Cropped around one cell · brightfield, 40× oil-immersion objective · bone marrow aspirate smear:
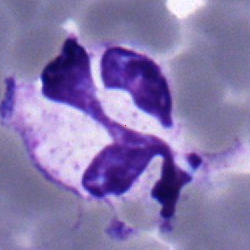Cell at the center identified as a neutrophil (segmented).